250×250; bone marrow smear; cropped around one cell:
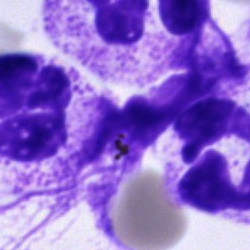 Classification — unidentifiable cell.